Bone marrow smear; 40× oil immersion; 250×250 px
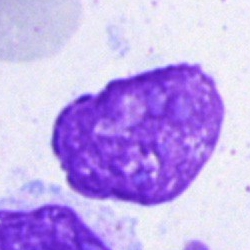The cell is artefact.